Bone marrow smear · 250 by 250 pixels
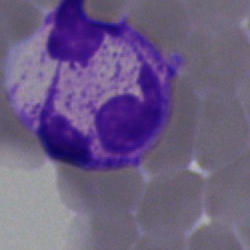 {"cell_type": "segmented neutrophil", "lineage": "myeloid"}